Brightfield microscopy, 40× oil immersion · bone marrow aspirate smear · single-cell crop
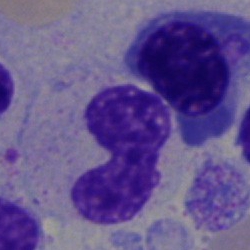

Classification — stab cell.